Pappenheim-stained; bone marrow smear:
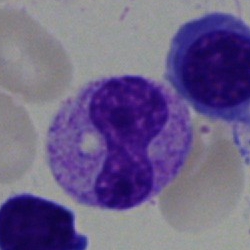

A neutrophil (band).